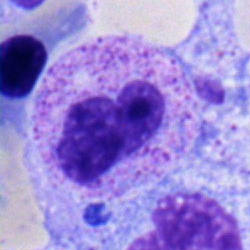Morphology → segmented neutrophil.